Cell of interest centered in the field. Bone marrow smear. 40× oil immersion.
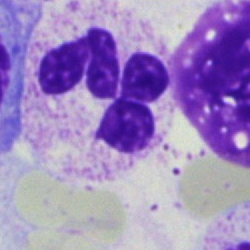
Morphology consistent with a neutrophil (segmented).